Bone marrow smear; 250×250; MGG-stained
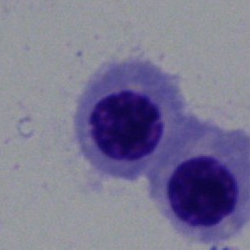
Specimen: bone marrow smear.
Cell type: erythroblast.